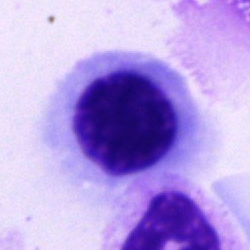
Impression → nucleated red blood cell.